Peripheral blood smear. Field centered on one cell. Image size 400×400 — 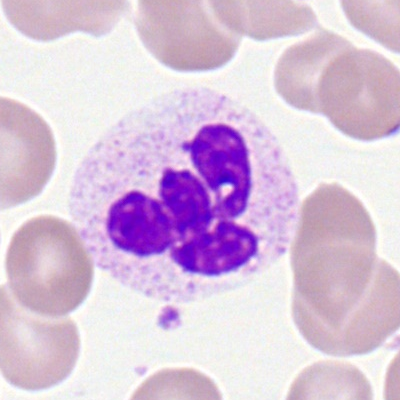
Impression → neutrophil (segmented).